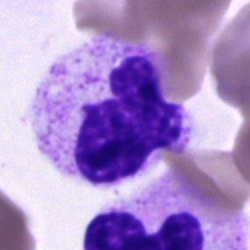

Cell type — polymorphonuclear neutrophil.